Bone marrow smear
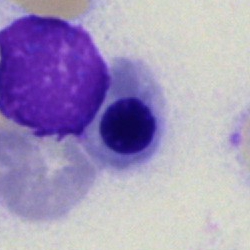

Specimen: bone marrow smear.
Morphological class: nucleated red blood cell.
Lineage: erythroid.